Field centered on one cell · bone marrow aspirate smear · 40× objective, oil immersion: 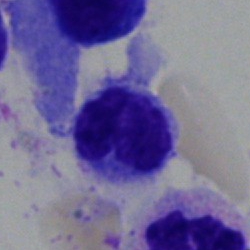
The cell shown is a lymphocyte.